Peripheral blood smear · Romanowsky stain — 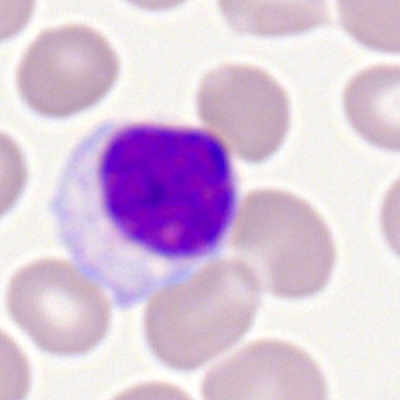

Q: What type of cell is this?
A: A typical lymphocyte.